Bone marrow smear:
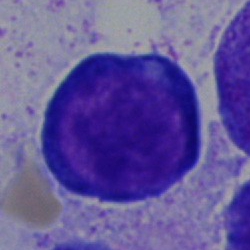 Morphology → pronormoblast.